Bone marrow aspirate smear
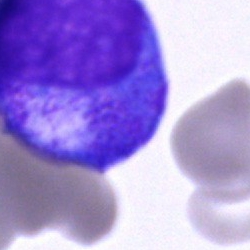 Morphological class — progranulocyte.